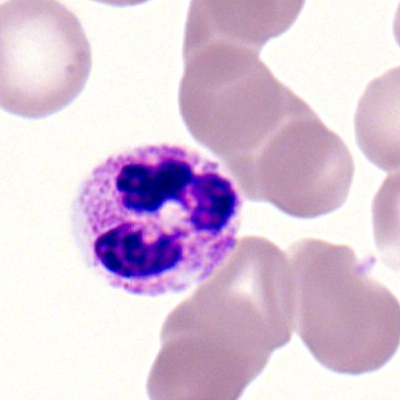 Cell at the center identified as a neutrophil (segmented).